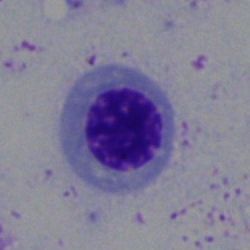
Cell type — normoblast.